Bone marrow smear: 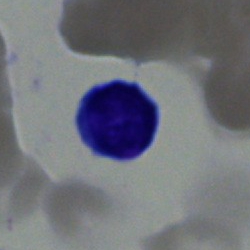

Q: What is shown here?
A: Lymphocyte.